Bone marrow smear: 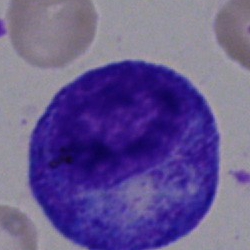

{"cell_type": "promyelocyte"}